250×250 px. Bone marrow aspirate smear — 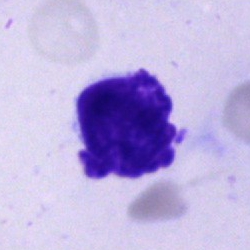
The cell shown is an artifact.